Bone marrow aspirate smear; cell of interest centered in the field; brightfield microscopy, 40× oil immersion:
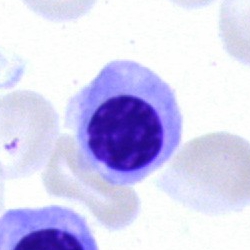

Morphology consistent with a nucleated red cell.